Bone marrow smear — 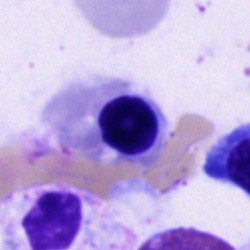
The cell shown is a normoblast.